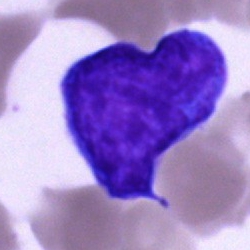

Specimen: bone marrow smear.
Cell: blast.